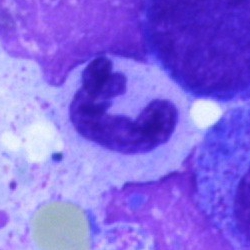
Q: Identify the cell.
A: Polymorphonuclear neutrophil.